Bone marrow aspirate smear
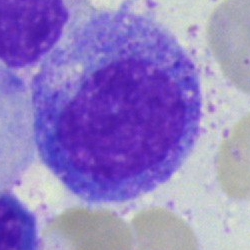
Q: What is shown here?
A: Progranulocyte.